Bone marrow aspirate smear.
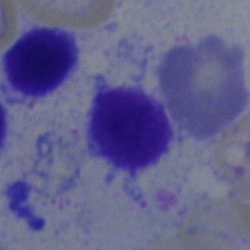The cell is lymphocyte.